Bone marrow aspirate smear.
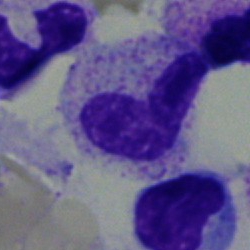 Cell at the center identified as a band-form neutrophil.